May-Grünwald-Giemsa stain · bone marrow smear
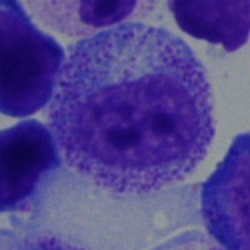

Myelocyte.